250 by 250 pixels. Bone marrow smear.
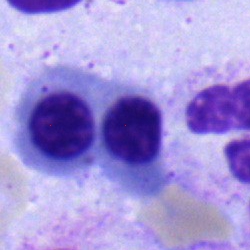 Q: Identify the cell.
A: It is an erythroblast.